Single-cell crop; 250×250; bone marrow aspirate smear: 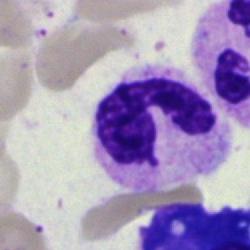 Polymorphonuclear neutrophil.